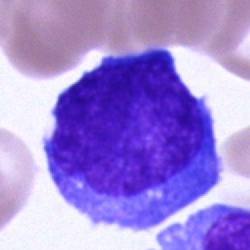
Bone marrow aspirate smear, cell at the center — blast.